Bone marrow smear
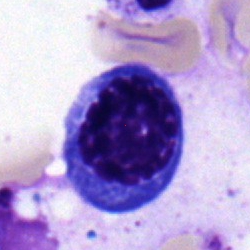Showing a plasma cell.